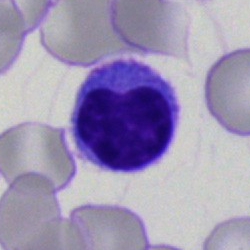 Q: Which cell type is shown here?
A: It is a lymphocyte.